Bone marrow aspirate smear; single-cell crop; 250×250: 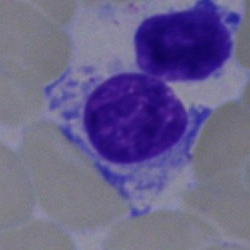Impression → blast.